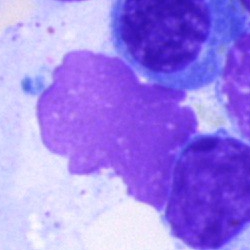

The cell type is artifact.